Bone marrow aspirate smear — 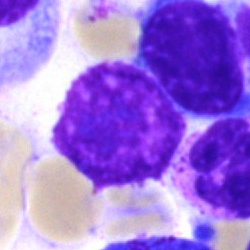
This is an artefact.